Bone marrow aspirate smear:
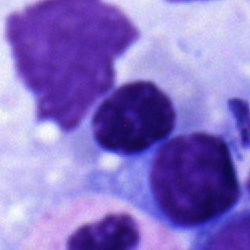Q: Which cell type is shown here?
A: Normoblast.